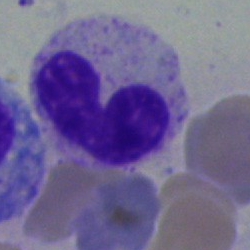

The cell type is stab cell.